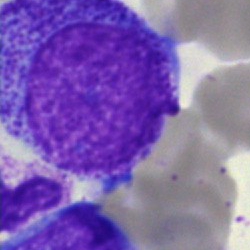Impression → promyelocyte.